Brightfield, 40× oil-immersion objective · bone marrow smear:
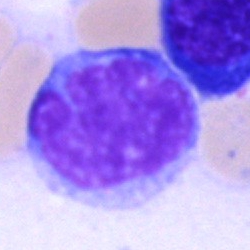

Specimen: bone marrow aspirate smear.
Cell type: monocyte.
Lineage: myeloid.